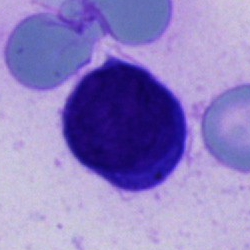 Classification: unidentifiable cell.